Single-cell crop. Bone marrow smear:
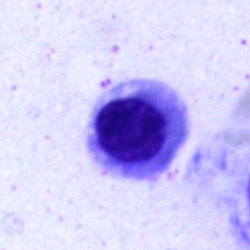 Q: What cell is this?
A: This is a nucleated red blood cell.